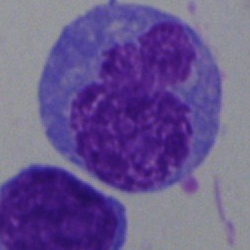The cell shown is a monocyte.